Bone marrow smear:
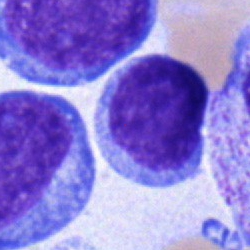Cell — lymphocyte.